Bone marrow aspirate smear: 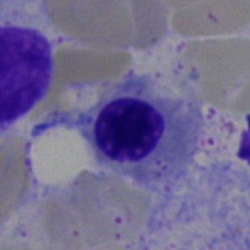Q: What is shown here?
A: It is a normoblast.